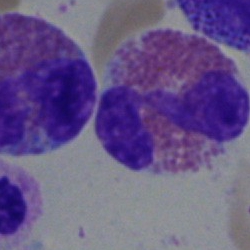{"cell_type": "eosinophilic granulocyte", "lineage": "myeloid"}